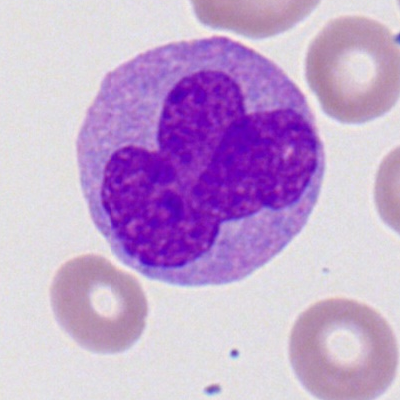
The cell type is monocyte.